Bone marrow smear. 250×250.
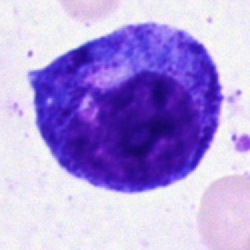

Cell type: progranulocyte.